Peripheral blood smear — 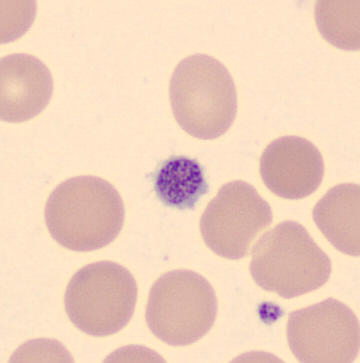The cell type is thrombocyte.